Peripheral blood smear. Brightfield, 100× oil-immersion objective
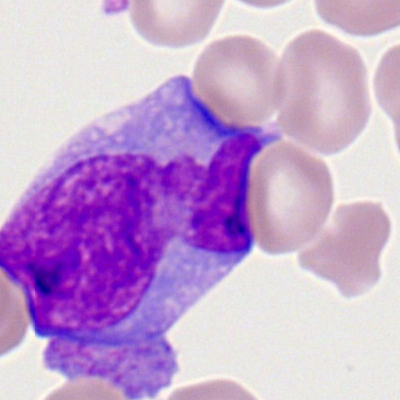

Specimen: peripheral blood smear.
Cell type: myeloid blast.
Lineage: myeloid.